Field centered on one cell; bone marrow smear; May-Grünwald-Giemsa/Pappenheim stain:
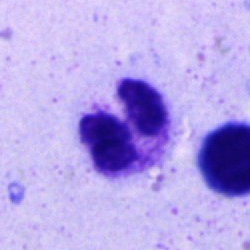 Cell — segmented neutrophil.